Bone marrow smear:
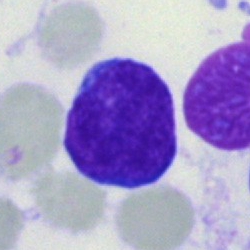

The cell shown is a blast.